Bone marrow aspirate smear. May-Grünwald-Giemsa/Pappenheim stain
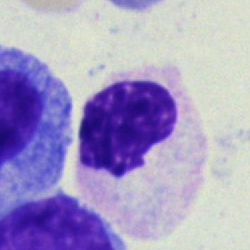 Specimen: bone marrow smear.
Classification: myelocyte.
Lineage: myeloid.